40× objective, oil immersion; bone marrow aspirate smear — 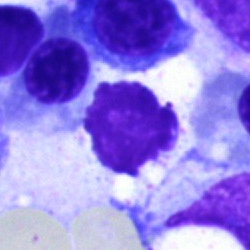
Impression → artifact.